250 by 250 pixels · 40× objective, oil immersion · bone marrow smear — 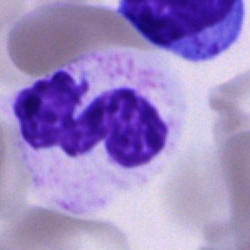Classification — polymorphonuclear neutrophil.